Bone marrow smear.
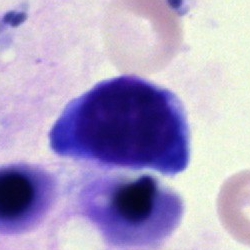
Impression — artefact.